Bone marrow smear — 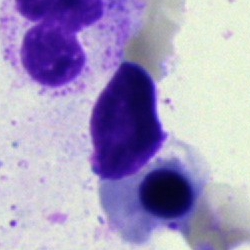 Cell type: lymphocyte.